Pappenheim-stained. Bone marrow smear
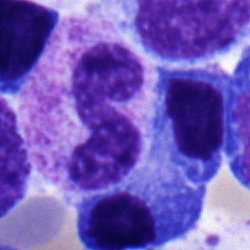
Q: What cell is this?
A: It is a band neutrophil.